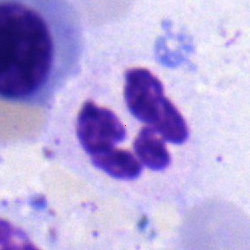
Neutrophil (segmented).